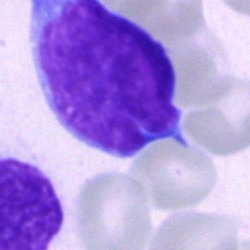

Classification — blast.